MGG-stained. Bone marrow smear. Field centered on one cell: 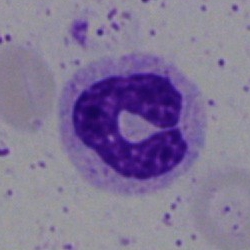 {"cell_type": "segmented neutrophil", "lineage": "myeloid"}